Bone marrow smear; single-cell crop; 40× objective, oil immersion:
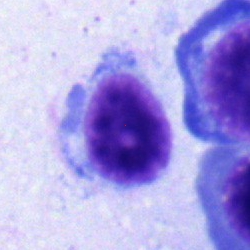

Impression — lymphocyte.